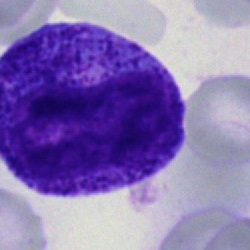

Q: What cell is this?
A: Myelocyte.